Bone marrow aspirate smear:
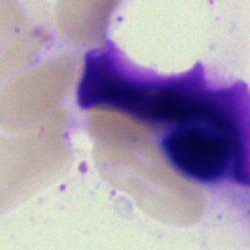Q: What is shown here?
A: This is an artefact.